Bone marrow aspirate smear:
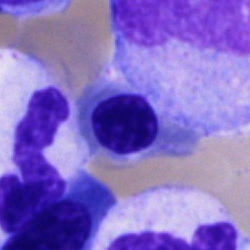

Classification = normoblast.